Cropped around one cell; bone marrow aspirate smear
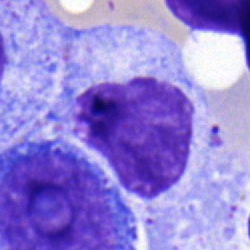 Q: What is the morphological classification of this cell?
A: A myelocyte.